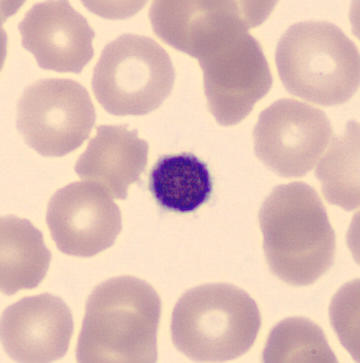 Image: Imaged on a CellaVision DM96 analyser; peripheral blood film.

Classification — platelet (thrombocyte).